Bone marrow smear
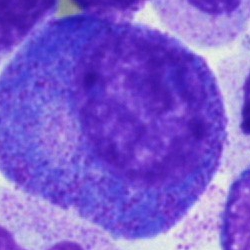

This is a progranulocyte.